Bone marrow aspirate smear — 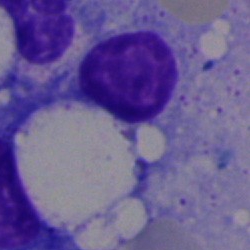Artefact.